Bone marrow smear: 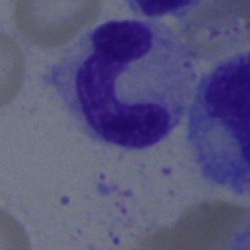Band neutrophil.